Bone marrow aspirate smear — 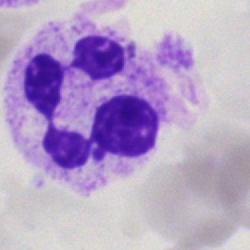
The cell shown is a polymorphonuclear neutrophil.